Bone marrow aspirate smear.
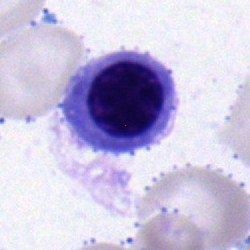

A nucleated red blood cell.